Bone marrow smear. Image size 250×250.
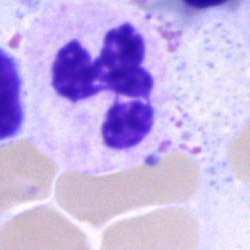Cell type = neutrophil (segmented).